Brightfield, 40× oil-immersion objective. Field centered on one cell. Bone marrow smear:
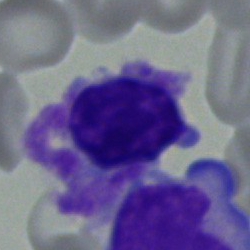Q: Identify the cell.
A: It is a lymphocyte.